Bone marrow aspirate smear. 250×250.
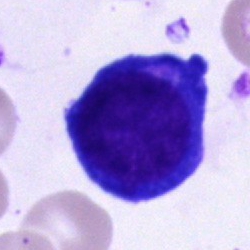Cell = proerythroblast.